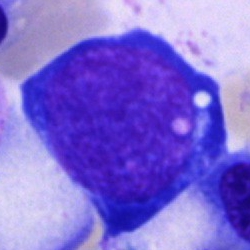
A pronormoblast on a bone marrow smear.